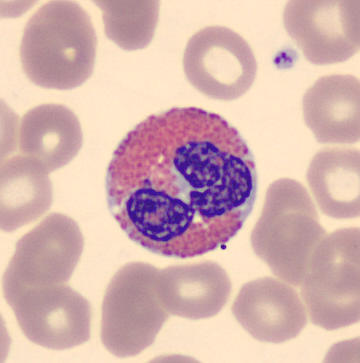
From a peripheral blood smear: an eosinophilic granulocyte.